Bone marrow aspirate smear — 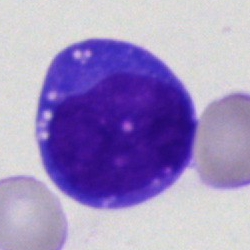

The cell shown is a blast.